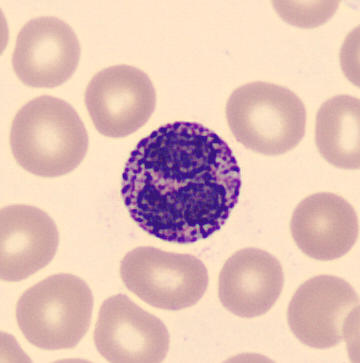
Showing a basophilic granulocyte.